Image size 400×400. Peripheral blood smear — 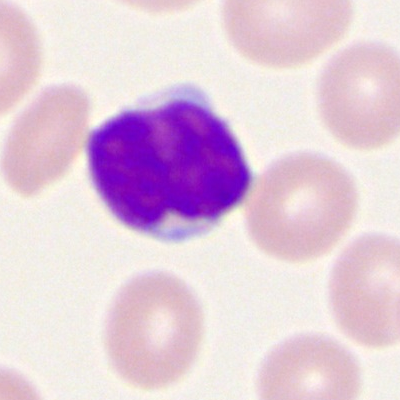

Showing a typical lymphocyte.